Cell of interest centered in the field · bone marrow aspirate smear.
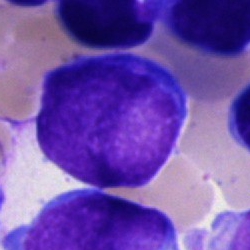Cell type: blast.